Bone marrow aspirate smear. 250×250 px — 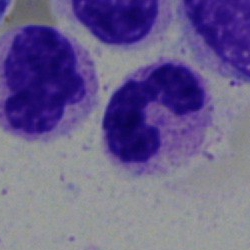Cell = neutrophil (segmented).